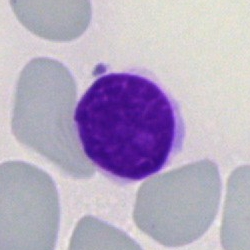 Cell type = lymphocyte.